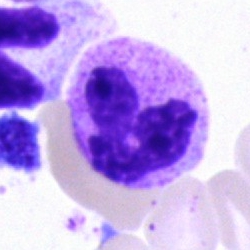

Morphology — segmented neutrophil.